Bone marrow smear.
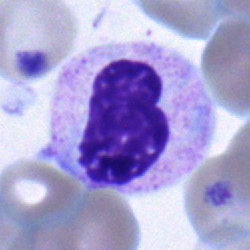

Specimen: bone marrow aspirate smear.
Classification: neutrophil (band).
Lineage: myeloid.